Bone marrow aspirate smear
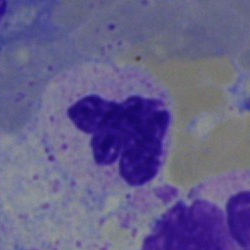

Cell at the center identified as a segmented neutrophil.